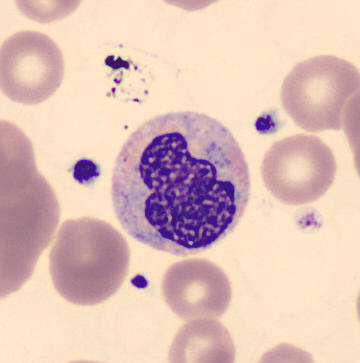

Identified as a metamyelocyte.
Image: May-Grünwald-Giemsa-stained. Peripheral blood film.